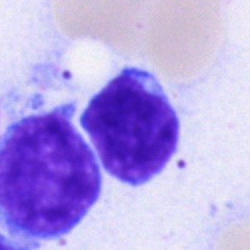

Specimen: bone marrow aspirate smear.
Classification: lymphocyte.
Lineage: lymphoid.